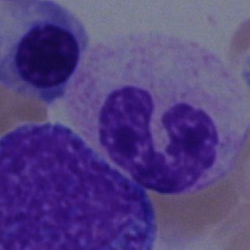

Specimen: bone marrow aspirate smear.
Classification: neutrophil (segmented).